Bone marrow smear; field centered on one cell; Pappenheim-stained:
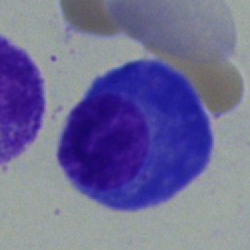{"cell_type": "plasma cell"}